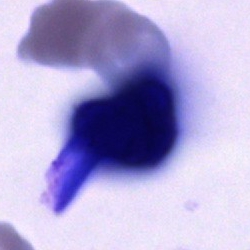
Single-cell crop from a bone marrow smear: unidentifiable cell.